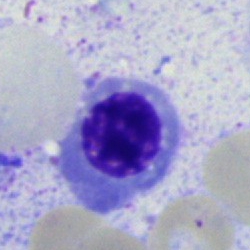
Morphological class = nucleated red cell.